Bone marrow smear. 40× objective, oil immersion.
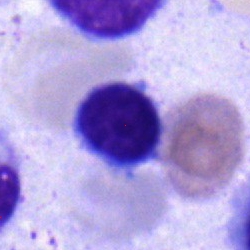The cell shown is a lymphocyte.